Bone marrow smear: 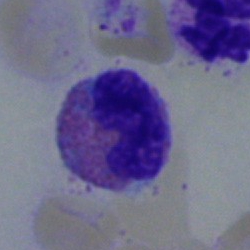Q: Which cell type is shown here?
A: Eosinophil.